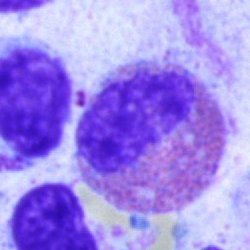
Bone marrow smear showing an eosinophilic granulocyte.